MGG-stained. Bone marrow smear. 250×250: 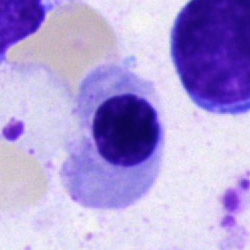 Cell type — erythroblast.